40× objective, oil immersion · bone marrow aspirate smear
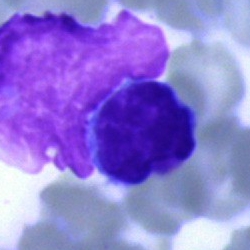Q: What is the morphological classification of this cell?
A: Lymphocyte.